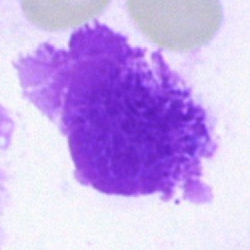 Morphology → artifact.